Bone marrow aspirate smear; cropped around one cell — 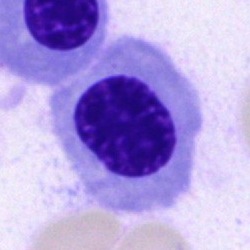

Cell — erythroblast.